40× oil immersion. Bone marrow smear: 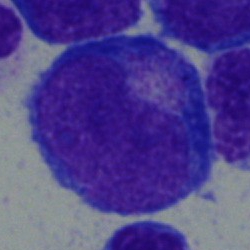

Q: Which cell type is shown here?
A: A progranulocyte.